Bone marrow aspirate smear · single-cell crop.
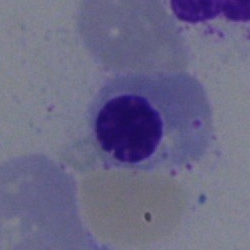 Morphology consistent with a nucleated red cell.